Bone marrow aspirate smear — 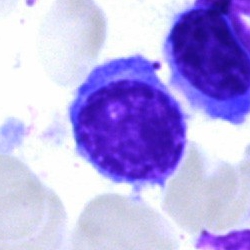 Morphology consistent with a lymphocyte.